Cell of interest centered in the field; bone marrow smear:
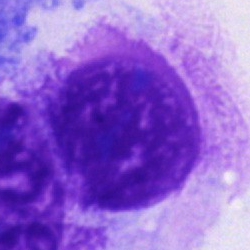

Showing an other cell.